Brightfield microscopy, 40× oil immersion. May-Grünwald-Giemsa/Pappenheim stain. Bone marrow smear.
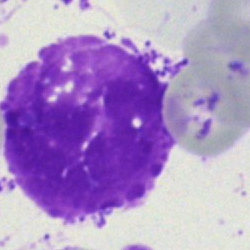Morphology consistent with an artifact.